Bone marrow smear — 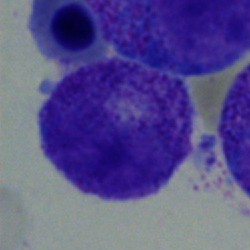
Morphology consistent with a myelocyte.